May-Grünwald-Giemsa stain. 40× objective, oil immersion. Bone marrow smear:
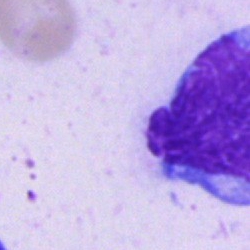

An unidentifiable cell.